Bone marrow smear · 250 by 250 pixels:
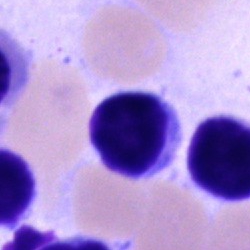 Morphology — lymphocyte.